Bone marrow aspirate smear.
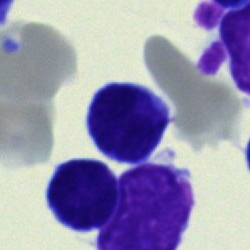

Showing a lymphocyte.